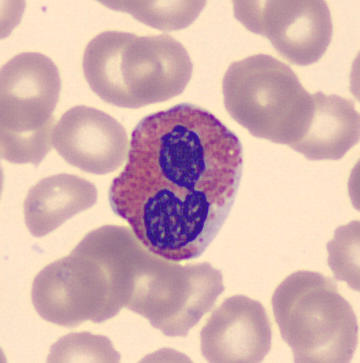 Acquisition: Peripheral blood smear. Q: Identify the cell.
A: This is an eosinophilic granulocyte.